Bone marrow aspirate smear; May-Grünwald-Giemsa stain:
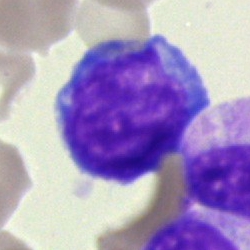

Classification = lymphocyte.